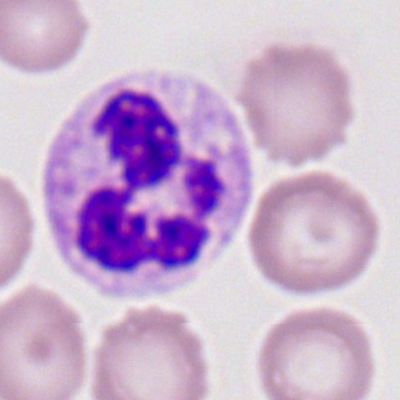
Showing a neutrophil (segmented).